Bone marrow aspirate smear. Field centered on one cell
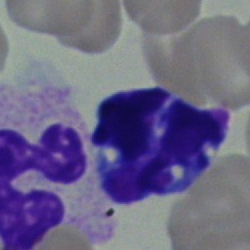

Impression — segmented neutrophil.